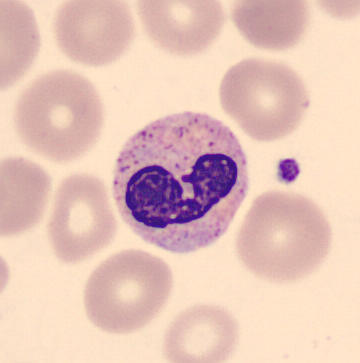 A band neutrophil.
Acquisition: Peripheral blood film.